40× oil immersion · image size 250×250 · bone marrow smear
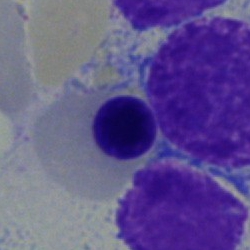A nucleated red cell.